Peripheral blood smear.
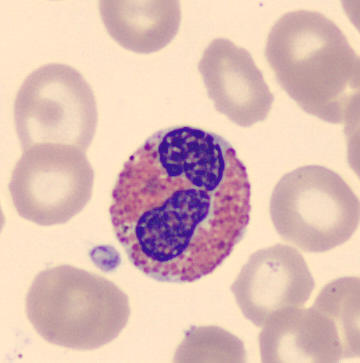
Classification — eosinophil.